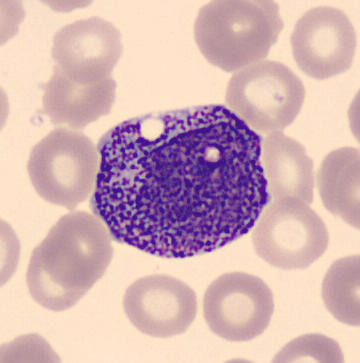
{"cell_type": "promyelocyte", "lineage": "myeloid"}